Bone marrow smear: 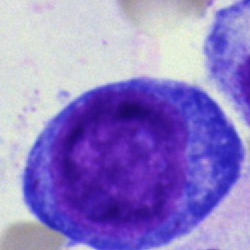Morphology consistent with a progranulocyte.